Brightfield, 40× oil-immersion objective · bone marrow smear.
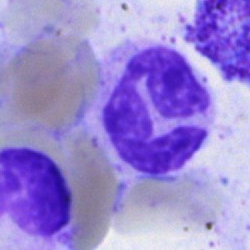Cell = segmented neutrophil.